Romanowsky-type stain; peripheral blood film; 400 by 400 pixels: 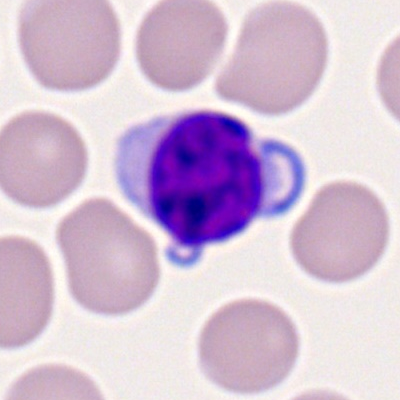

Cell = lymphocyte.